Bone marrow smear.
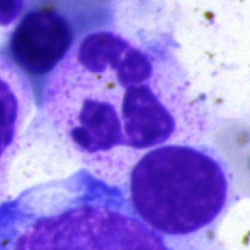

Classification = polymorphonuclear neutrophil.